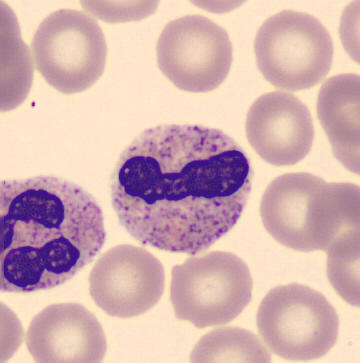

Cell at the center identified as a band-form neutrophil.